Bone marrow smear. Field centered on one cell:
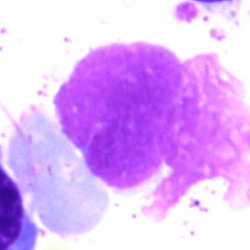 Morphological class = artefact.